Peripheral blood smear. Brightfield, 100× oil-immersion objective. Romanowsky-type stain:
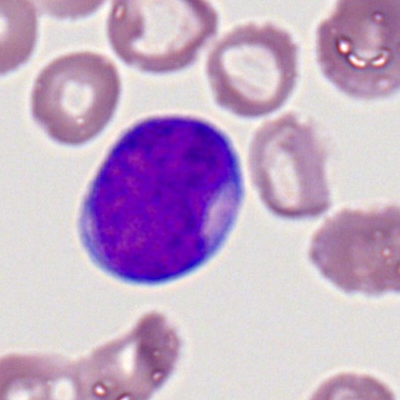

Specimen: peripheral blood smear.
Cell type: myeloblast.